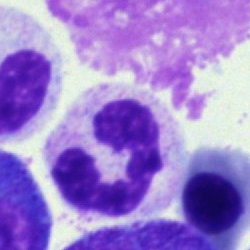Bone marrow aspirate smear, cell at the center — polymorphonuclear neutrophil.